Bone marrow aspirate smear: 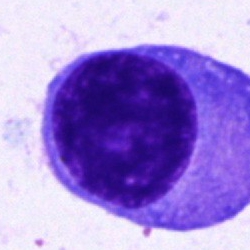 Morphology — plasmacyte.